Peripheral blood smear: 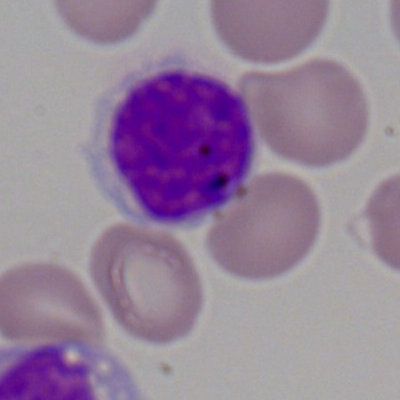 {"cell_type": "lymphocyte", "lineage": "lymphoid"}